Bone marrow smear.
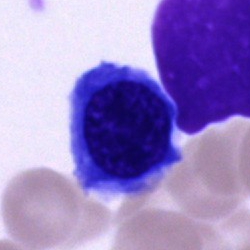Nucleated red blood cell.